Bone marrow smear. Brightfield, 40× oil-immersion objective.
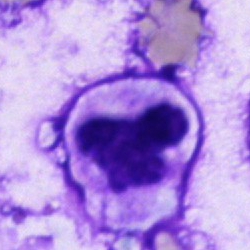 Morphology consistent with a neutrophil (segmented).